Bone marrow aspirate smear · 40× objective, oil immersion: 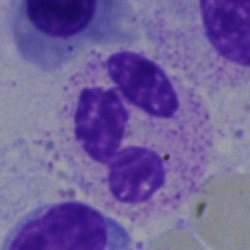

Q: Identify the cell.
A: A neutrophil (segmented).